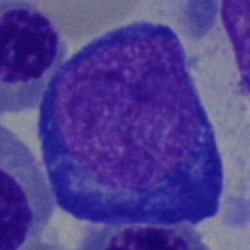
Specimen: bone marrow smear.
Cell: erythroblast.
Lineage: erythroid.